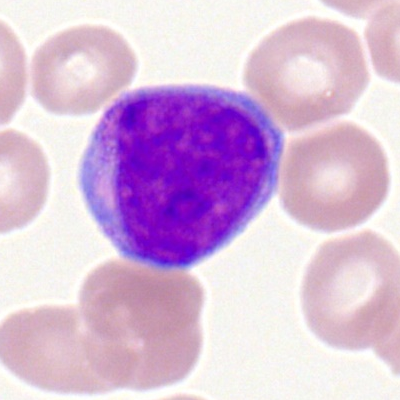
Q: What type of cell is this?
A: It is a myeloblast.